Field centered on one cell. Bone marrow smear: 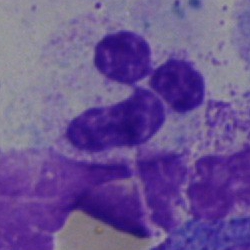 Q: Which cell type is shown here?
A: Polymorphonuclear neutrophil.